Bone marrow aspirate smear: 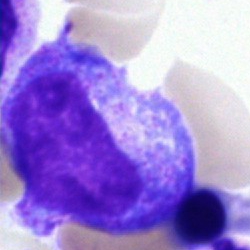 Specimen: bone marrow aspirate smear.
Classification: progranulocyte.
Lineage: myeloid.